Bone marrow aspirate smear
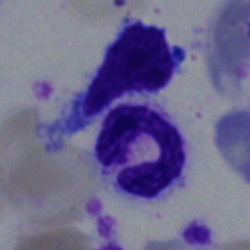 Cell type — neutrophil (segmented).